Bone marrow aspirate smear · 250 by 250 pixels.
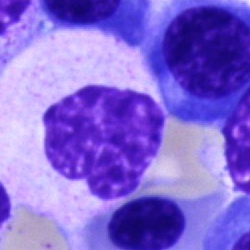 This is an unidentifiable cell.